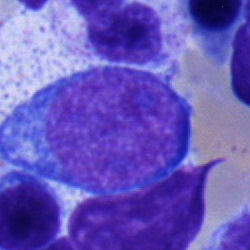

Specimen: bone marrow smear.
Classification: pronormoblast.
Lineage: erythroid.